Bone marrow smear:
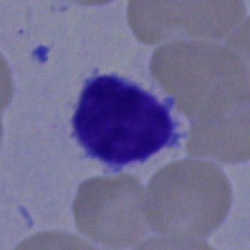
Showing a lymphocyte.